Brightfield microscopy, 40× oil immersion. Bone marrow smear:
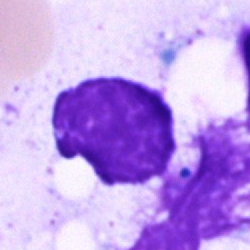Showing an artefact.